May-Grünwald-Giemsa/Pappenheim stain. Brightfield, 40× oil-immersion objective. Bone marrow aspirate smear:
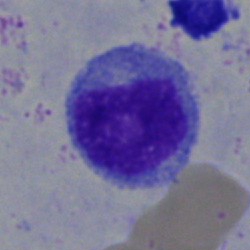 The cell shown is a myelocyte.